Bone marrow aspirate smear — 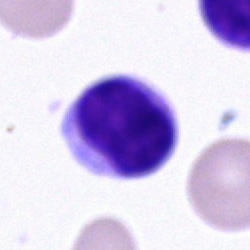Q: Identify the cell.
A: It is a lymphocyte.